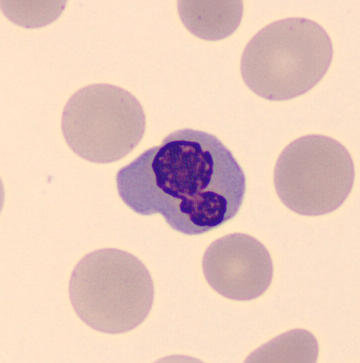
Peripheral blood film.

Showing a normoblast.